Bone marrow smear · May-Grünwald-Giemsa/Pappenheim stain.
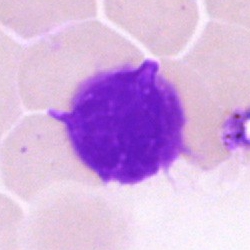

Cell type — artifact.